40× oil immersion · bone marrow aspirate smear:
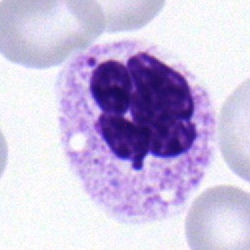
This is a neutrophil (segmented).